40× oil immersion; bone marrow aspirate smear — 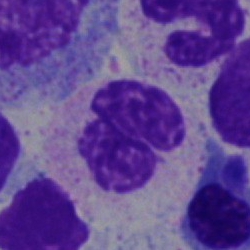

The morphological class is neutrophil (segmented).